Brightfield, 40× oil-immersion objective · bone marrow aspirate smear:
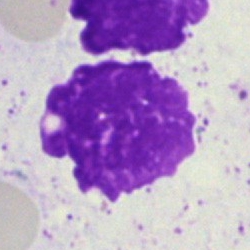 Impression — artefact.